May-Grünwald-Giemsa/Pappenheim stain. 250×250 px. Bone marrow aspirate smear.
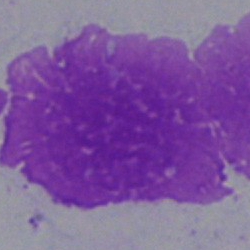
Morphology → artefact.